Image size 250×250. Bone marrow aspirate smear
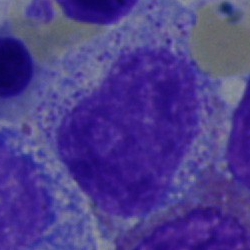

Showing a myelocyte.